Bone marrow smear; 250×250; MGG-stained — 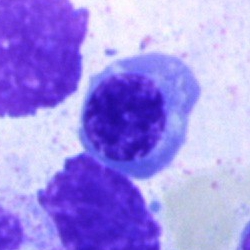Morphological class = nucleated red blood cell.